Bone marrow aspirate smear; brightfield microscopy, 40× oil immersion; 250×250
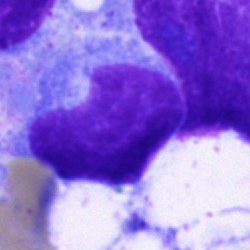 Cell = blast cell.